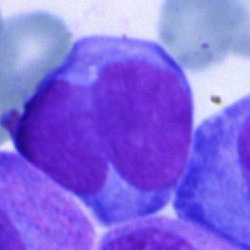
Impression → blast.